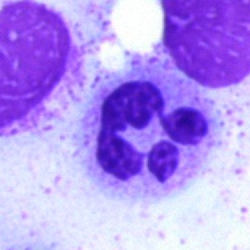 Cell at the center identified as a neutrophil (segmented).